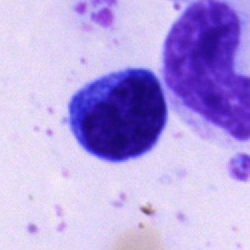
Single-cell crop from a bone marrow smear: lymphocyte.